250×250 · bone marrow aspirate smear · cropped around one cell.
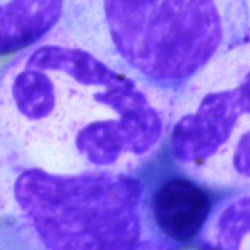 Q: What type of cell is this?
A: It is a segmented neutrophil.